Cell of interest centered in the field · bone marrow aspirate smear: 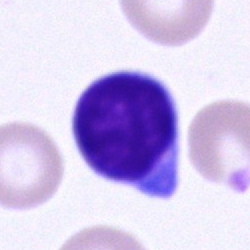 The cell shown is a lymphocyte.